Bone marrow aspirate smear:
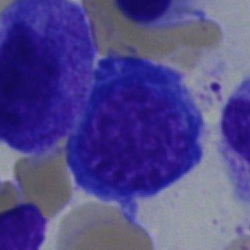 Q: What is the morphological classification of this cell?
A: This is an erythroblast.